Bone marrow aspirate smear — 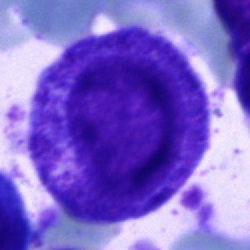
Impression → promyelocyte.